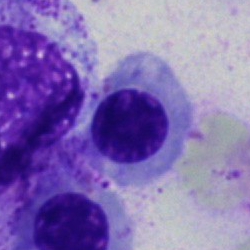
This is a nucleated red blood cell.